Bone marrow aspirate smear: 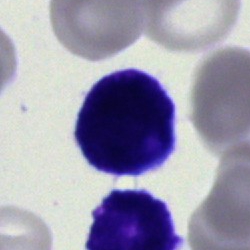 Morphology consistent with a blast.